Bone marrow aspirate smear.
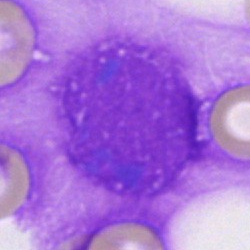Cell = artefact.